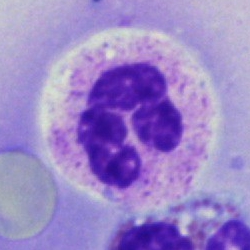Morphology consistent with a polymorphonuclear neutrophil.